40× objective, oil immersion. Bone marrow aspirate smear — 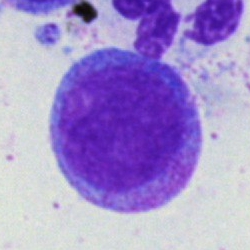
Specimen: bone marrow aspirate smear.
Cell type: progranulocyte.